250 by 250 pixels. MGG-stained. Bone marrow smear: 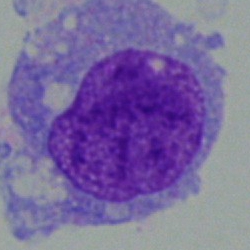
Showing a blast.